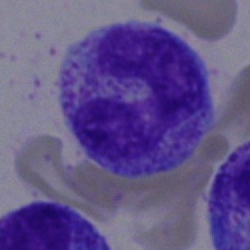 Bone marrow smear showing a stab cell.